Bone marrow aspirate smear. Pappenheim-stained
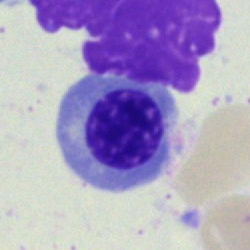The cell type is erythroblast.